Bone marrow aspirate smear — 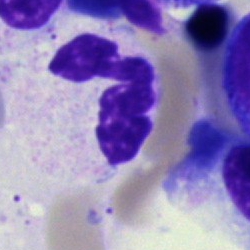This is a segmented neutrophil.